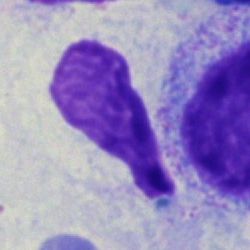

Single-cell crop from a bone marrow smear: artifact.